Bone marrow aspirate smear — 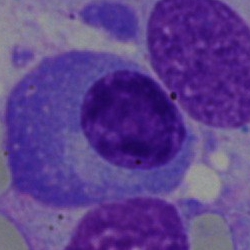 Morphology — plasmacyte.